Cell of interest centered in the field · 40× oil immersion · bone marrow aspirate smear: 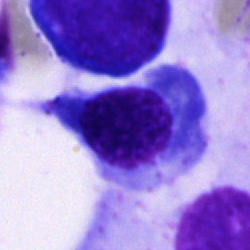

A nucleated red cell.